Peripheral blood film: 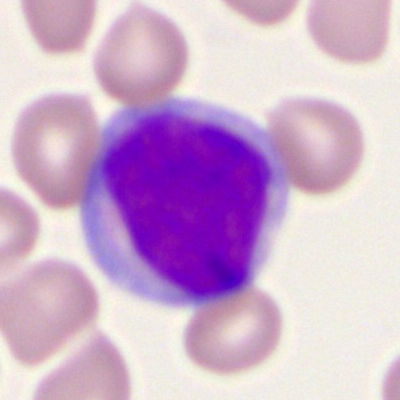 Q: What is the morphological classification of this cell?
A: It is a myeloid blast.